Bone marrow smear:
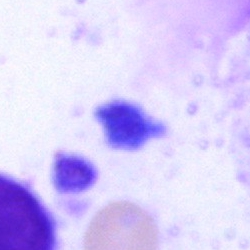

Showing an artifact.